250×250; brightfield, 40× oil-immersion objective; bone marrow aspirate smear
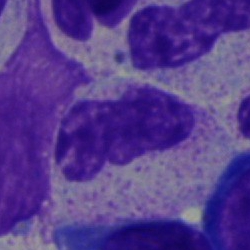This is a neutrophil (segmented).